Bone marrow smear:
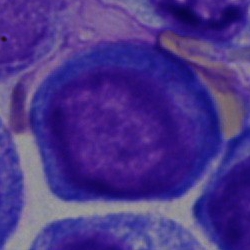{"cell_type": "pronormoblast", "lineage": "erythroid"}